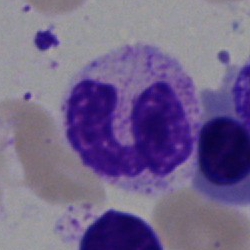

Specimen: bone marrow smear.
Cell type: neutrophil (segmented).